Bone marrow aspirate smear · MGG-stained
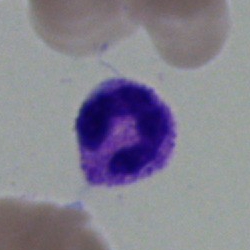
Morphological class = neutrophil (segmented).